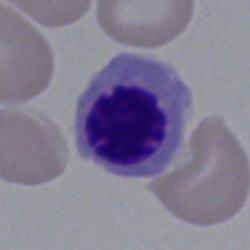

Q: What type of cell is this?
A: This is an erythroblast.